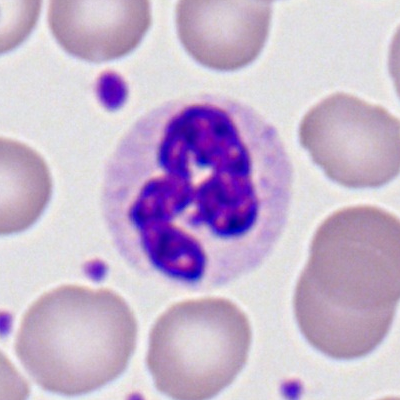

This is a polymorphonuclear neutrophil.